250×250 px. MGG-stained. Bone marrow smear
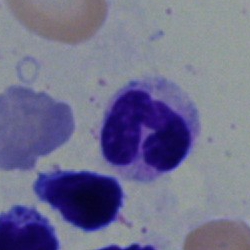 Showing a neutrophil (segmented).